Peripheral blood film — 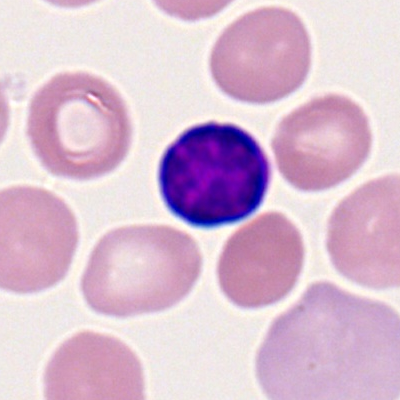
{"cell_type": "lymphocyte", "lineage": "lymphoid"}